May-Grünwald-Giemsa stain. Bone marrow smear — 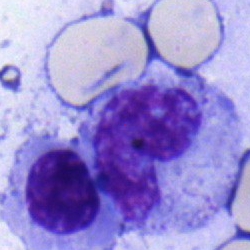

A band neutrophil.